Bone marrow smear: 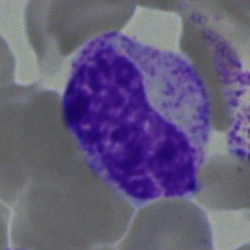
The classification is metamyelocyte.